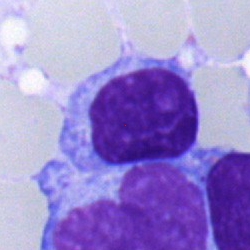 Specimen: bone marrow smear.
Cell: lymphocyte.
Lineage: lymphoid.